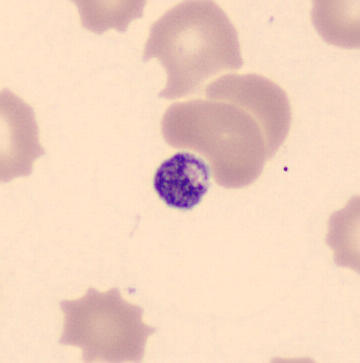 Platelet. Preparation: Imaged on a CellaVision DM96 analyser · peripheral blood smear.